Bone marrow aspirate smear
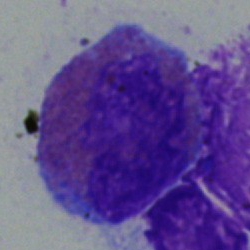Showing an eosinophilic granulocyte.